Bone marrow smear — 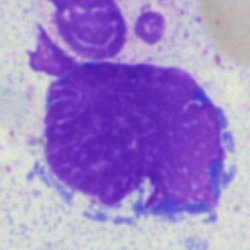

Cell type = artifact.